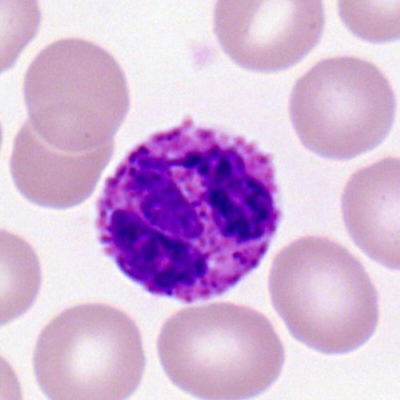Q: What cell is this?
A: A basophilic granulocyte.